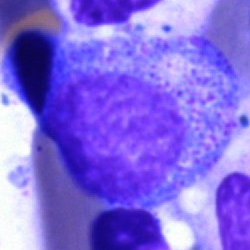Cell — progranulocyte.